Cell of interest centered in the field; bone marrow aspirate smear; MGG-stained.
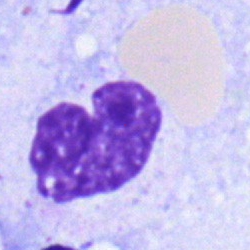 Q: What type of cell is this?
A: Neutrophil (band).